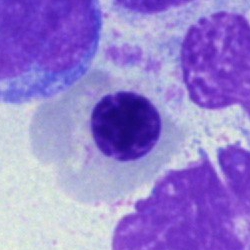 Nucleated red cell.